Cropped around one cell · bone marrow smear · May-Grünwald-Giemsa stain:
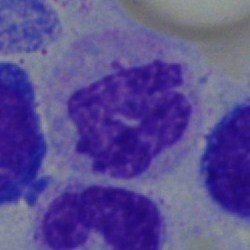 Showing a polymorphonuclear neutrophil.